40× oil immersion · 250×250 · bone marrow smear
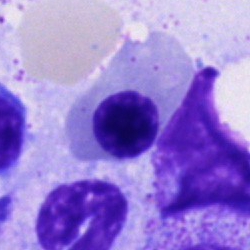 Q: What type of cell is this?
A: It is a nucleated red cell.